Bone marrow aspirate smear; May-Grünwald-Giemsa stain.
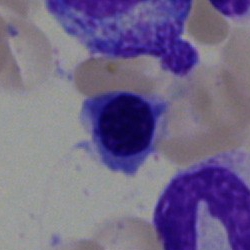

Morphology → nucleated red blood cell.